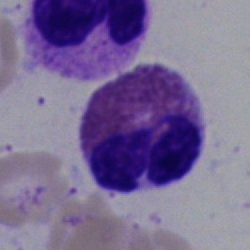
The cell is eosinophil.